Bone marrow aspirate smear.
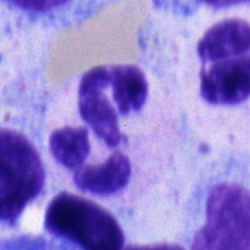
The cell is polymorphonuclear neutrophil.